Bone marrow aspirate smear. May-Grünwald-Giemsa stain.
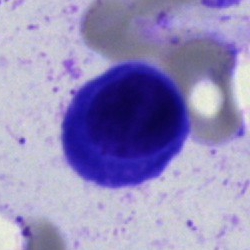

The cell shown is a plasmacyte.